Bone marrow aspirate smear. Single-cell crop — 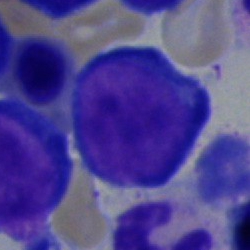 This is a pronormoblast.